Bone marrow aspirate smear. Cropped around one cell. Brightfield, 40× oil-immersion objective: 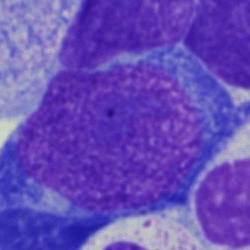 This is a proerythroblast.